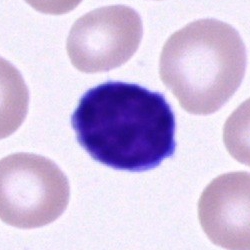
{"cell_type": "lymphocyte"}